Pappenheim-stained · bone marrow aspirate smear: 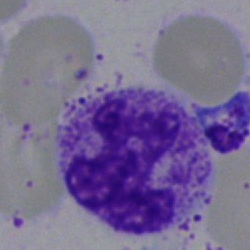Morphology consistent with a polymorphonuclear neutrophil.